Bone marrow smear: 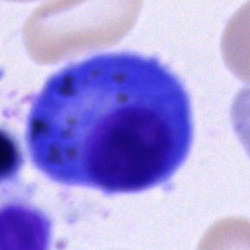
Morphological class: plasma cell.